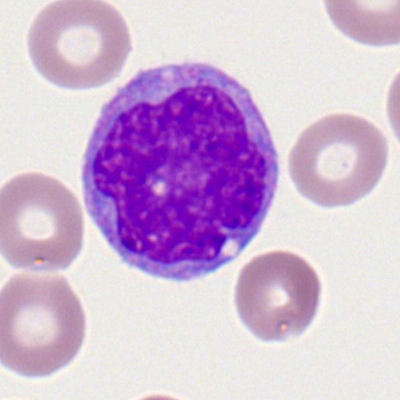Q: What is the morphological classification of this cell?
A: This is a monocyte.